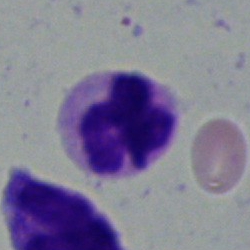
Specimen: bone marrow smear.
Morphological class: polymorphonuclear neutrophil.